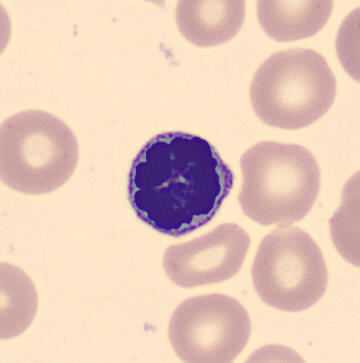

Acquisition: Peripheral blood film.

Q: Which cell type is shown here?
A: It is a nucleated red blood cell.